Bone marrow aspirate smear
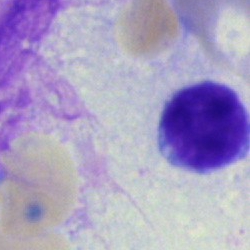

Q: What is the morphological classification of this cell?
A: This is a lymphocyte.